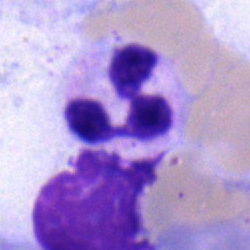
Q: Which cell type is shown here?
A: This is a segmented neutrophil.